May-Grünwald-Giemsa/Pappenheim stain · single-cell crop · bone marrow smear.
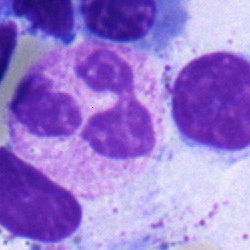

Q: What cell is this?
A: It is a nucleated red cell.